Bone marrow aspirate smear:
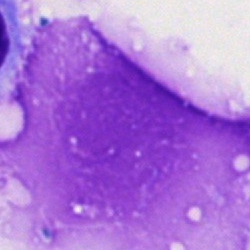 Impression → artifact.